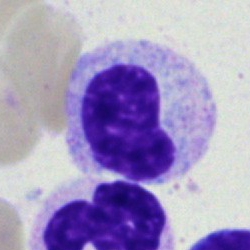
Showing a stab cell.